Bone marrow aspirate smear — 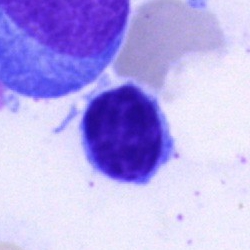 Morphological class: lymphocyte.